Bone marrow aspirate smear: 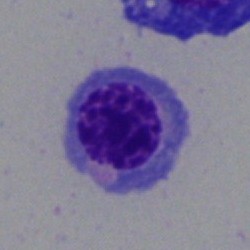Cell = normoblast.